Peripheral blood smear
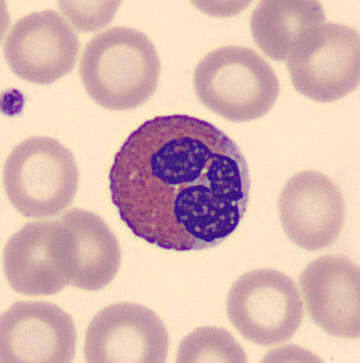

An eosinophilic granulocyte.